Pappenheim-stained · bone marrow smear — 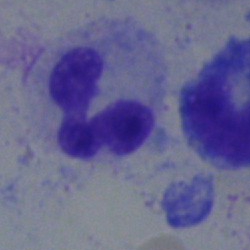Showing a segmented neutrophil.